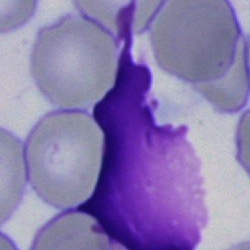Specimen: bone marrow smear.
Classification: artifact.